Cell of interest centered in the field; May-Grünwald-Giemsa/Pappenheim stain; bone marrow smear — 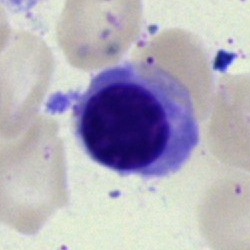 Q: What is shown here?
A: Normoblast.